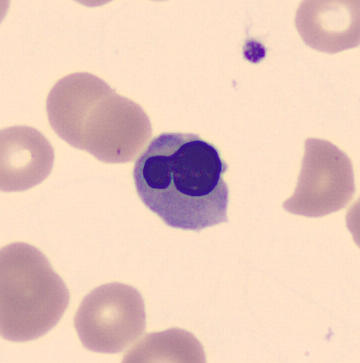Specimen: peripheral blood film.
Cell type: erythroblast.